Bone marrow aspirate smear:
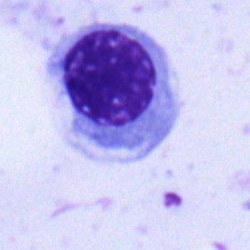
Q: What type of cell is this?
A: It is a nucleated red cell.